Bone marrow smear — 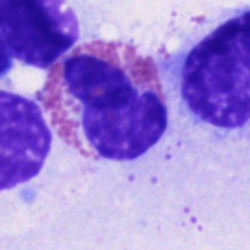
An eosinophil.